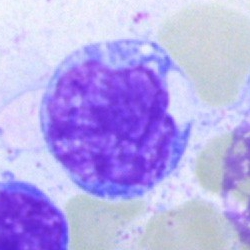

Morphology → lymphocyte.